Single-cell crop; peripheral blood smear.
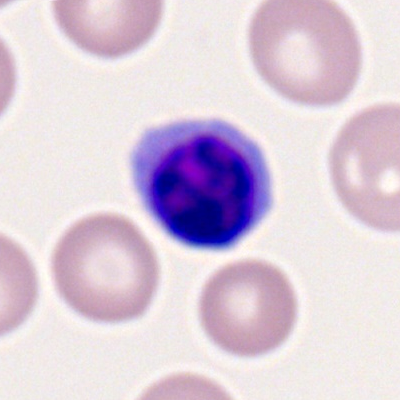

Cell: typical lymphocyte.